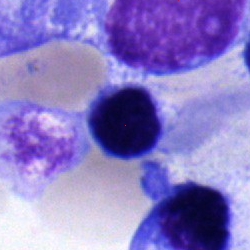 Q: What type of cell is this?
A: It is a lymphocyte.